Bone marrow aspirate smear:
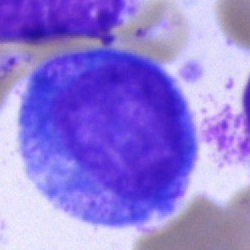

The cell shown is a promyelocyte.